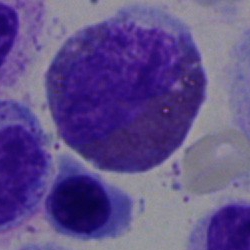This is an eosinophilic granulocyte.